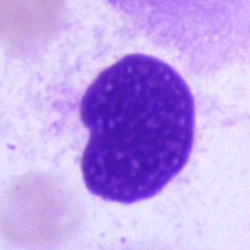 Classification = artefact.